Bone marrow aspirate smear · 40× objective, oil immersion: 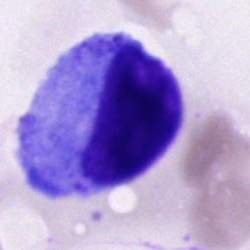

Classification = promyelocyte.